Single-cell crop; bone marrow aspirate smear — 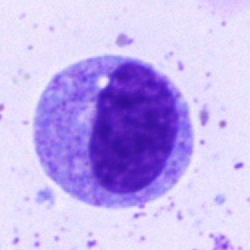
The morphological class is myelocyte.